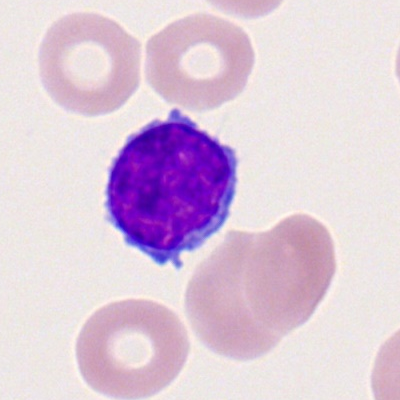
Specimen: peripheral blood smear.
Cell: lymphocyte.
Lineage: lymphoid.